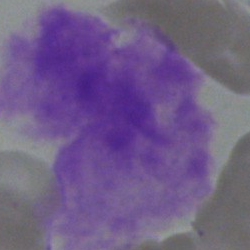
Classification — artifact.